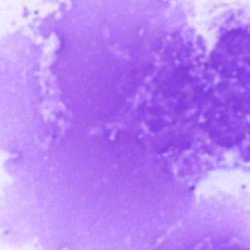
Cell at the center identified as an artefact.